250 by 250 pixels · bone marrow aspirate smear: 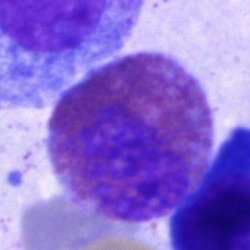 Impression → eosinophilic granulocyte.